250 by 250 pixels. Bone marrow smear. 40× objective, oil immersion.
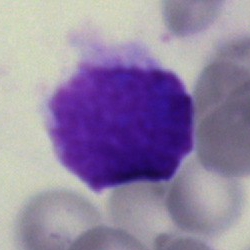
Specimen: bone marrow aspirate smear.
Cell: artefact.